40× objective, oil immersion · bone marrow smear
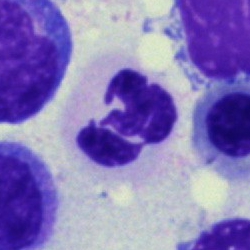Morphological class = polymorphonuclear neutrophil.